Bone marrow smear:
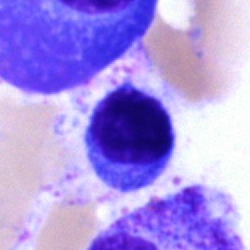Cell = lymphocyte.